Bone marrow aspirate smear; cropped around one cell
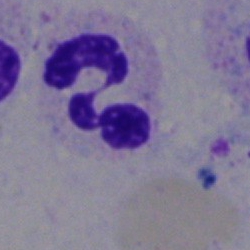 The cell type is polymorphonuclear neutrophil.